May-Grünwald-Giemsa stain; bone marrow smear: 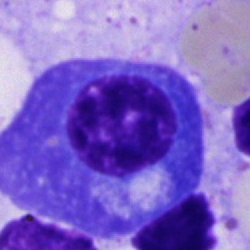
Q: What is shown here?
A: This is a plasmacyte.